Bone marrow smear:
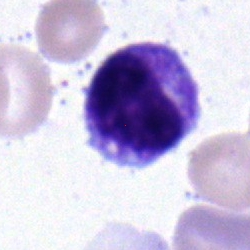

{"cell_type": "metamyelocyte", "lineage": "myeloid"}